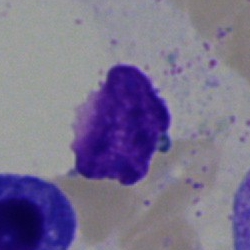Morphological class = artifact.